Bone marrow smear. Single-cell crop. Brightfield, 40× oil-immersion objective: 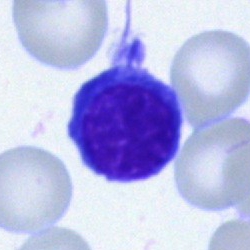 Morphological class — lymphocyte.